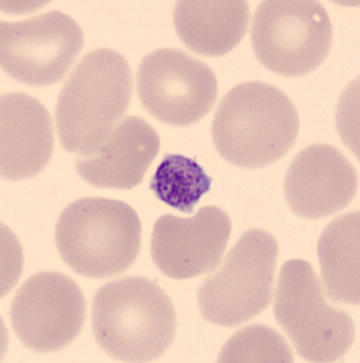
{"cell_type": "thrombocyte"}